Bone marrow aspirate smear. 250 by 250 pixels: 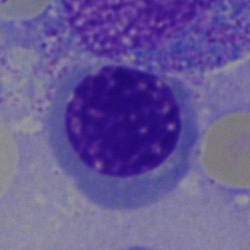Q: What is shown here?
A: It is a nucleated red cell.